Bone marrow aspirate smear · brightfield, 40× oil-immersion objective — 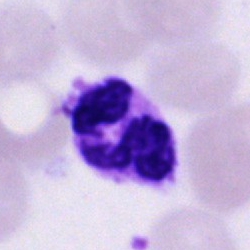Impression — segmented neutrophil.